Image size 250×250. Bone marrow aspirate smear: 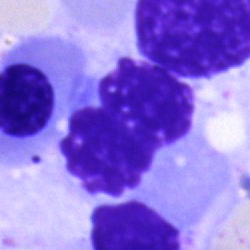 Specimen: bone marrow aspirate smear.
Morphological class: unidentifiable cell.